Single-cell crop; 250×250 px; bone marrow smear — 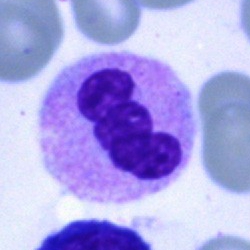 Specimen: bone marrow smear.
Cell type: neutrophil (segmented).